Bone marrow aspirate smear · brightfield microscopy, 40× oil immersion: 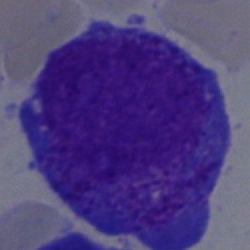Progranulocyte.